Bone marrow aspirate smear · image size 250×250 — 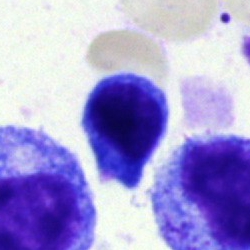 This is an unidentifiable cell.